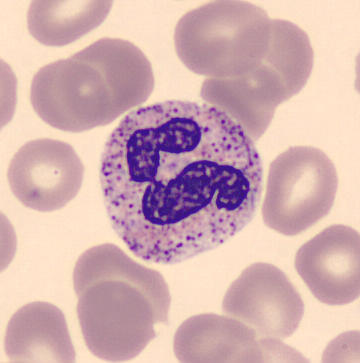Q: What type of cell is this?
A: This is a segmented neutrophil.